Bone marrow aspirate smear
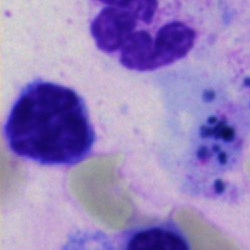

Showing a lymphocyte.